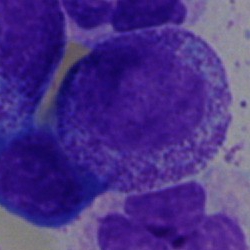

The morphological class is myelocyte.